250×250 px; field centered on one cell; bone marrow smear
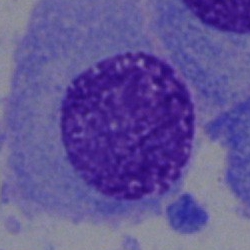 Cell: plasma cell.